Image size 250×250 · bone marrow smear
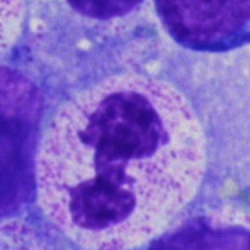

Specimen: bone marrow aspirate smear.
Classification: polymorphonuclear neutrophil.